Bone marrow aspirate smear. 250×250
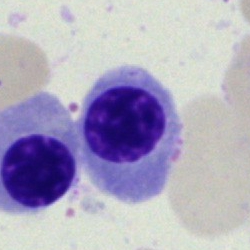

Morphological class: normoblast.